Bone marrow aspirate smear · 250×250 px · May-Grünwald-Giemsa/Pappenheim stain — 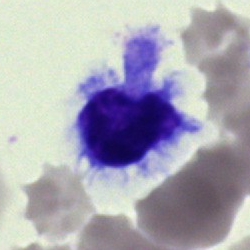
Artefact.